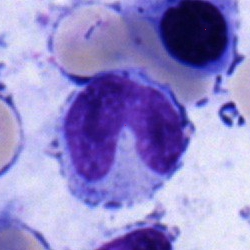 Classification — band-form neutrophil.